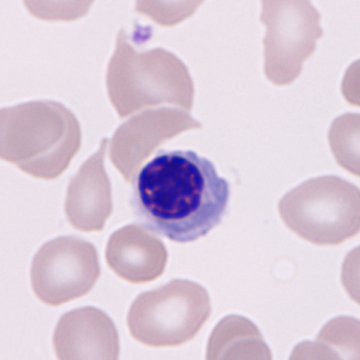

{"cell_type": "nucleated red blood cell", "lineage": "erythroid"}